Bone marrow aspirate smear.
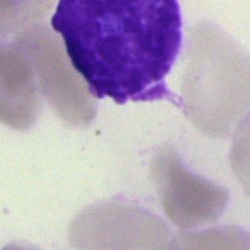 Cell at the center identified as an artefact.